40× objective, oil immersion · bone marrow aspirate smear: 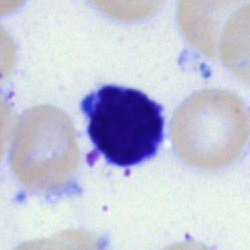
Q: What cell is this?
A: This is a lymphocyte.